Field centered on one cell · bone marrow aspirate smear:
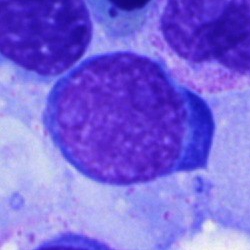
Morphology consistent with a blast.